Bone marrow aspirate smear. 250×250:
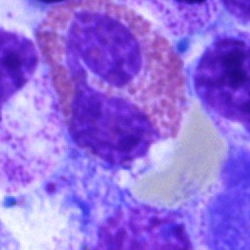
Morphology consistent with an eosinophil.